Romanowsky-stained; peripheral blood film.
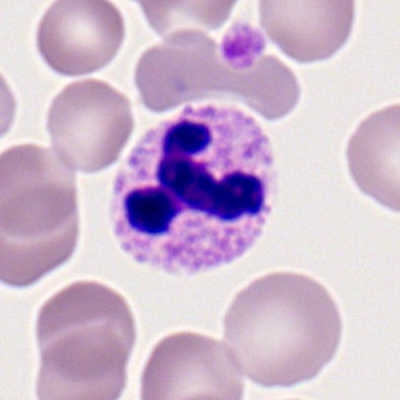Cell type — neutrophil (segmented).